Bone marrow smear: 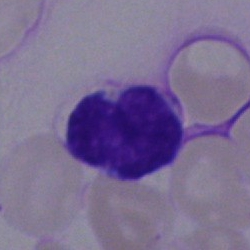

Showing a lymphocyte.